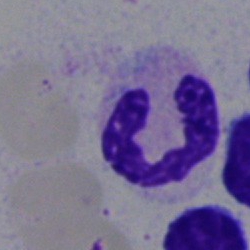 The classification is segmented neutrophil.